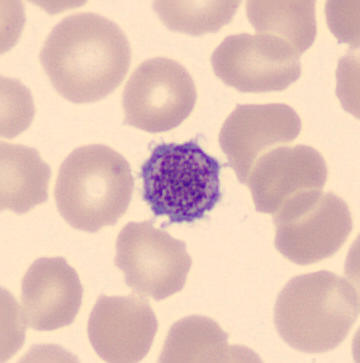
Acquisition: Peripheral blood smear.
Morphology consistent with a platelet.